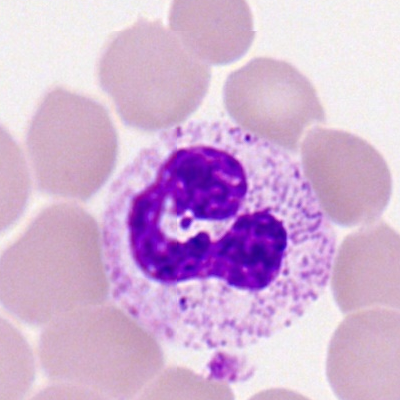Specimen: peripheral blood smear.
Cell: polymorphonuclear neutrophil.
Lineage: myeloid.